40× objective, oil immersion. Bone marrow smear. May-Grünwald-Giemsa/Pappenheim stain
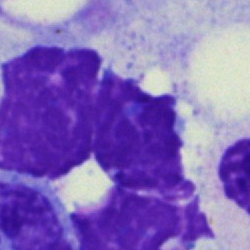 Cell type — artefact.